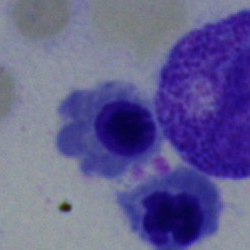
Impression — erythroblast.